Brightfield microscopy, 40× oil immersion; bone marrow aspirate smear:
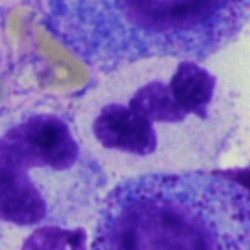Polymorphonuclear neutrophil.